Bone marrow smear · image size 250×250: 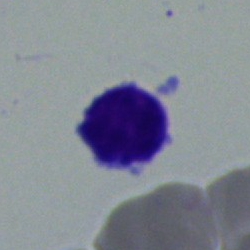

Morphology consistent with a lymphocyte.